Bone marrow smear · May-Grünwald-Giemsa stain.
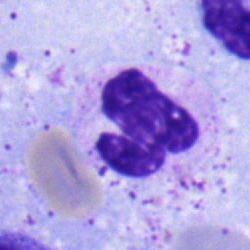
{"cell_type": "segmented neutrophil"}